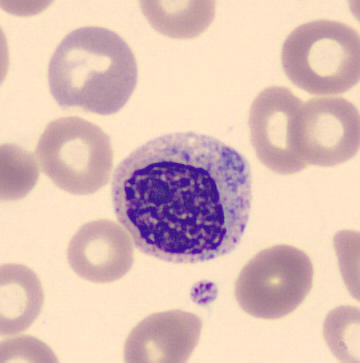

Image: Peripheral blood film. May Grünwald-Giemsa stain. Impression — myelocyte.